Peripheral blood film
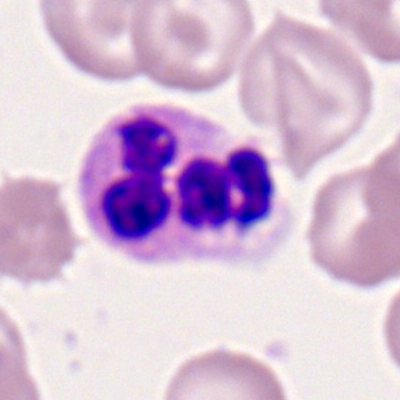The cell is segmented neutrophil.